Bone marrow smear; MGG-stained:
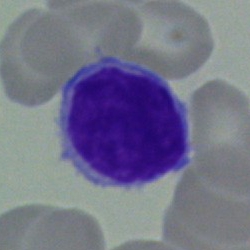This is a lymphocyte.